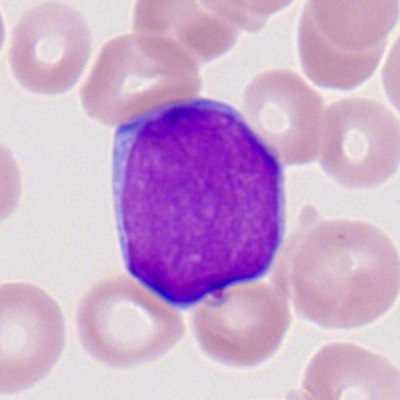 The cell is myeloblast.